Brightfield microscopy, 40× oil immersion. Bone marrow aspirate smear. MGG-stained.
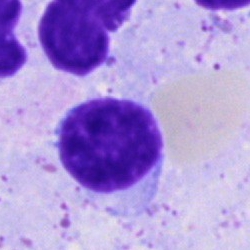 Impression — lymphocyte.